Bone marrow aspirate smear
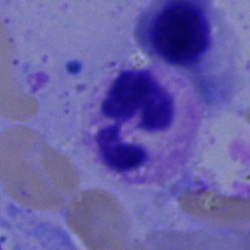

{"cell_type": "neutrophil (segmented)"}